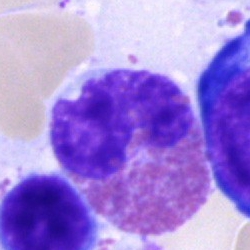Specimen: bone marrow aspirate smear.
Classification: eosinophilic granulocyte.
Lineage: myeloid.